Bone marrow smear:
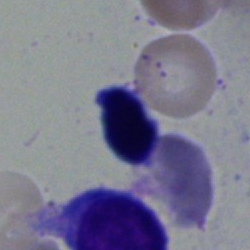 Q: Which cell type is shown here?
A: It is a lymphocyte.